Bone marrow aspirate smear · May-Grünwald-Giemsa/Pappenheim stain · 250×250 px
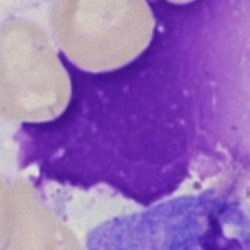Specimen: bone marrow smear.
Cell: artefact.